Bone marrow smear. Cropped around one cell — 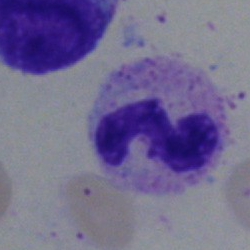

Showing a neutrophil (segmented).